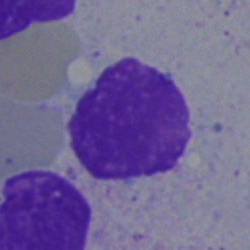
Q: What is shown here?
A: Artifact.